Bone marrow aspirate smear:
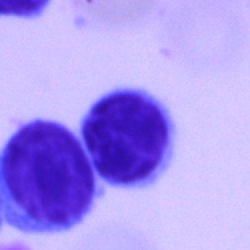 Cell type = lymphocyte.